Bone marrow aspirate smear:
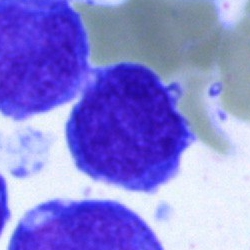

Q: Identify the cell.
A: Blast cell.